Bone marrow smear: 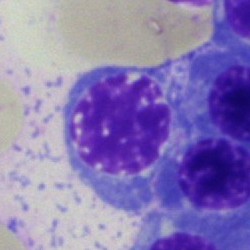

Classification: nucleated red blood cell.